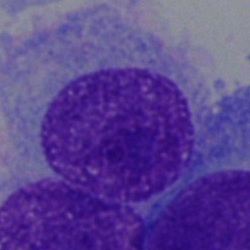

Specimen: bone marrow aspirate smear.
Cell type: plasmacyte.